Bone marrow aspirate smear; May-Grünwald-Giemsa stain
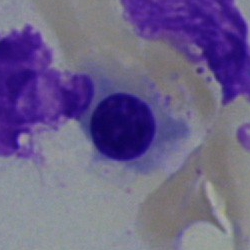 Cell type = nucleated red blood cell.